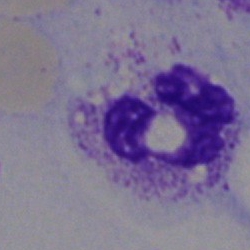

Specimen: bone marrow smear.
Morphological class: polymorphonuclear neutrophil.